Bone marrow smear. Brightfield, 40× oil-immersion objective:
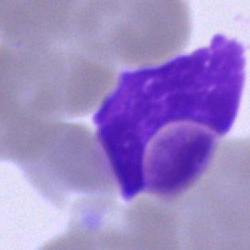 Q: What is shown here?
A: An artifact.